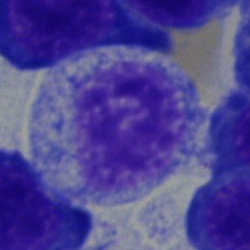 Showing a myelocyte.